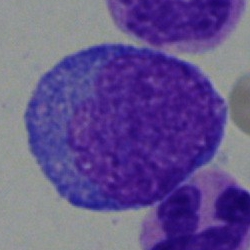
The cell type is blast cell.